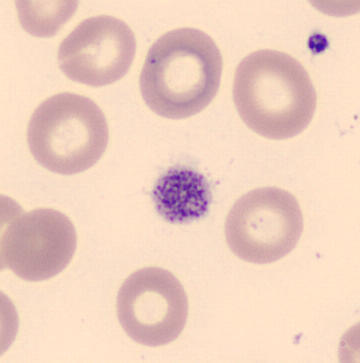Showing a platelet (thrombocyte). Acquisition: Peripheral blood smear.